Bone marrow aspirate smear.
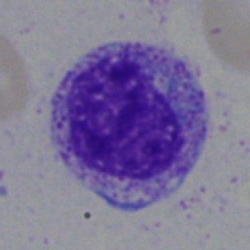
Cell at the center identified as a myelocyte.